40× objective, oil immersion. Bone marrow aspirate smear: 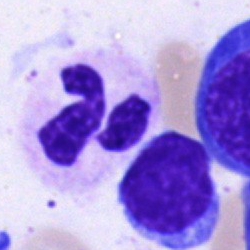

Cell at the center identified as a polymorphonuclear neutrophil.